Bone marrow smear:
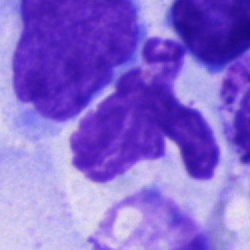
Morphology → artefact.